Bone marrow aspirate smear.
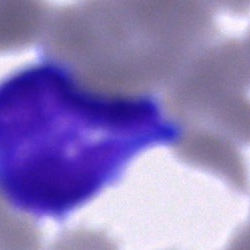 A blast cell.